Bone marrow smear: 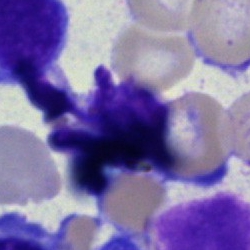 Morphology → artefact.